Bone marrow aspirate smear · 250 by 250 pixels.
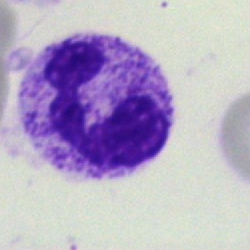
Specimen: bone marrow aspirate smear.
Cell: polymorphonuclear neutrophil.
Lineage: myeloid.